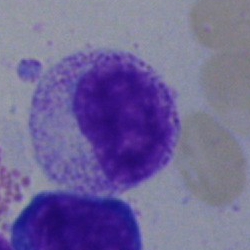Bone marrow smear showing a metamyelocyte.